250×250; bone marrow smear: 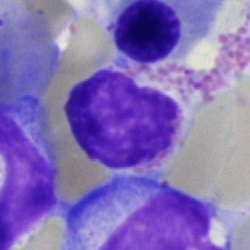 The cell shown is a basophilic granulocyte.